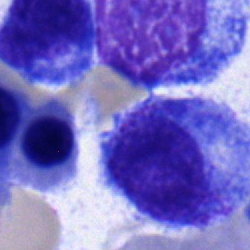
A myelocyte on a bone marrow smear.